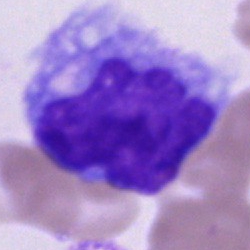Cell type = monocyte.